250×250 px · brightfield, 40× oil-immersion objective · bone marrow smear — 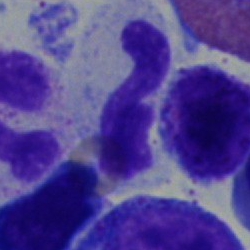

Morphology consistent with a neutrophil (segmented).